Bone marrow aspirate smear · 250×250 px.
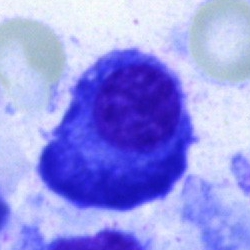
Cell — plasma cell.